Bone marrow smear
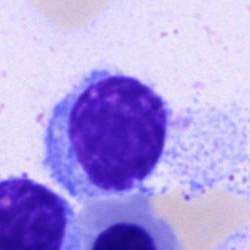
Q: What cell is this?
A: Lymphocyte.